Bone marrow aspirate smear; 250×250 px: 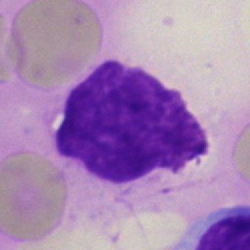

An artifact.